Bone marrow smear — 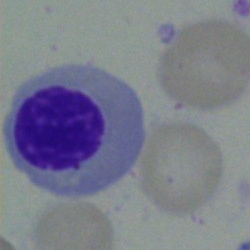Q: What is shown here?
A: This is a normoblast.